40× oil immersion; image size 250×250; bone marrow aspirate smear:
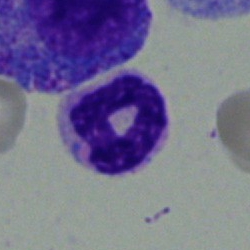Impression → segmented neutrophil.